Bone marrow aspirate smear.
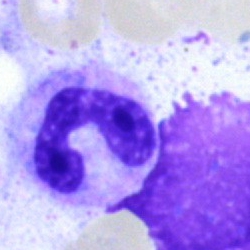The morphological class is neutrophil (band).